Bone marrow aspirate smear: 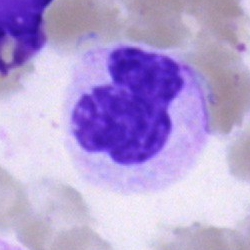

Specimen: bone marrow aspirate smear.
Classification: neutrophil (segmented).